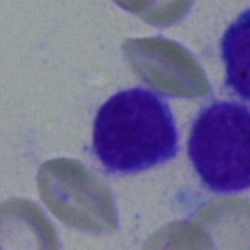

Bone marrow smear showing a lymphocyte.